May-Grünwald-Giemsa/Pappenheim stain · bone marrow smear · 40× objective, oil immersion: 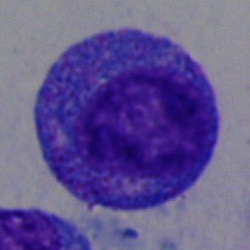 Classification — progranulocyte.